Bone marrow smear; MGG-stained: 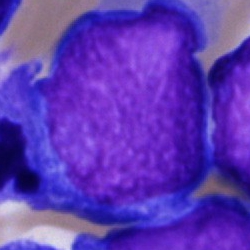 Q: What type of cell is this?
A: It is a blast cell.